Bone marrow aspirate smear · 250 by 250 pixels · 40× objective, oil immersion:
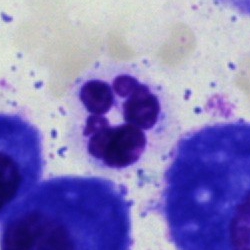 {"cell_type": "segmented neutrophil"}